Bone marrow smear.
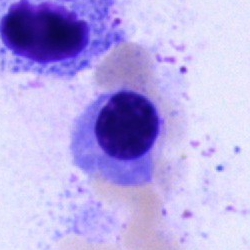

Cell at the center identified as an erythroblast.